Single-cell crop · bone marrow smear · MGG-stained:
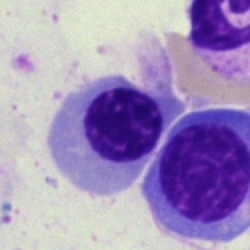Q: Identify the cell.
A: It is a nucleated red blood cell.